Peripheral blood film · M8 digital microscope (Precipoint), 100× oil immersion:
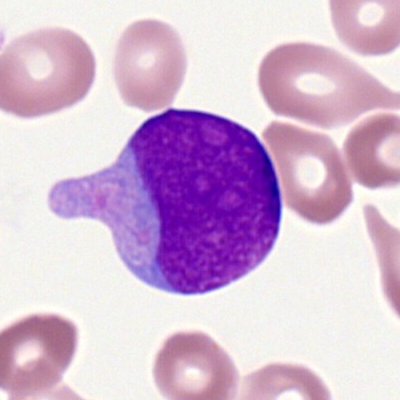
Morphological class = myeloid blast.